Bone marrow smear:
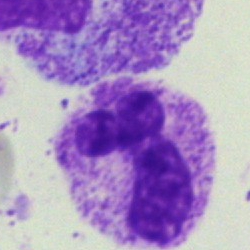 Polymorphonuclear neutrophil.